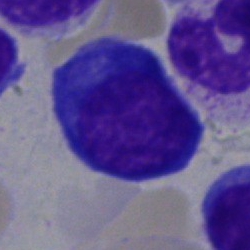

Q: What is the morphological classification of this cell?
A: This is a normoblast.